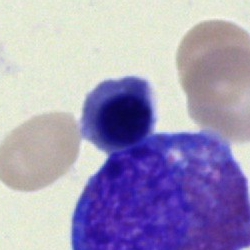

Cell = nucleated red blood cell.